May-Grünwald-Giemsa stain · bone marrow smear: 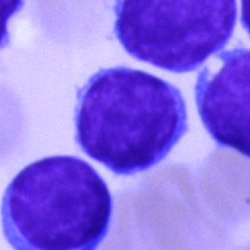

Morphological class — lymphocyte.